250×250 px; bone marrow smear.
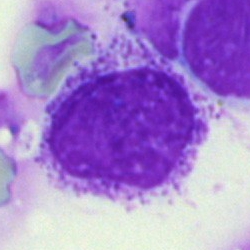This is an artefact.